Peripheral blood film: 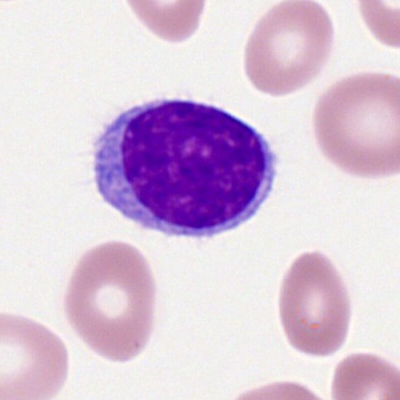
Specimen: peripheral blood smear.
Cell: lymphocyte.
Lineage: lymphoid.